Bone marrow smear; image size 250×250; brightfield microscopy, 40× oil immersion — 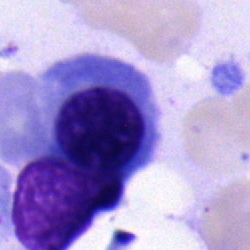 Impression — erythroblast.